Image size 250×250. Bone marrow aspirate smear. Brightfield microscopy, 40× oil immersion.
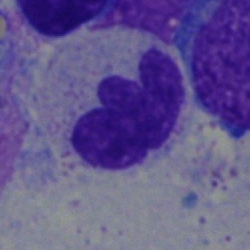

Cell type — segmented neutrophil.